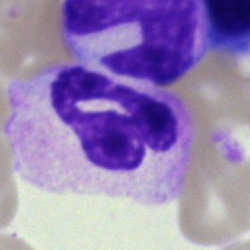

Cell type — segmented neutrophil.